Bone marrow smear:
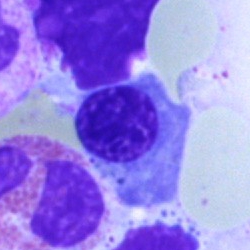Nucleated red blood cell.